May-Grünwald-Giemsa/Pappenheim stain. Bone marrow smear. 250×250.
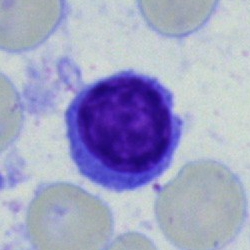
{"cell_type": "lymphocyte", "lineage": "lymphoid"}